Bone marrow aspirate smear · brightfield microscopy, 40× oil immersion:
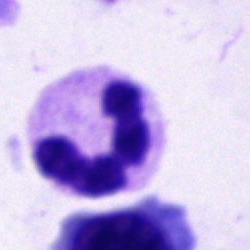 Morphology consistent with a neutrophil (segmented).